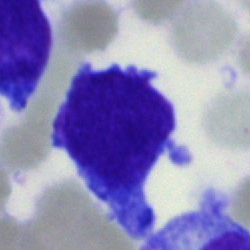A blast cell on a bone marrow smear.